May-Grünwald-Giemsa stain; cell of interest centered in the field; bone marrow aspirate smear: 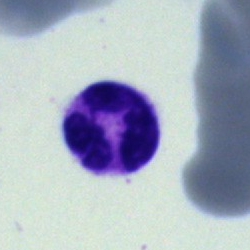
Morphology — artefact.